Brightfield, 40× oil-immersion objective · bone marrow aspirate smear
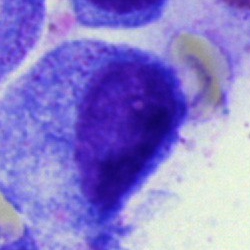 Specimen: bone marrow smear.
Cell: promyelocyte.
Lineage: myeloid.